250 by 250 pixels · bone marrow smear:
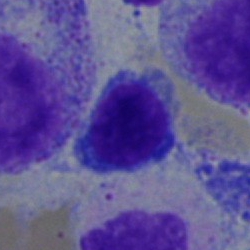

The cell is lymphocyte.